100× oil immersion; peripheral blood smear.
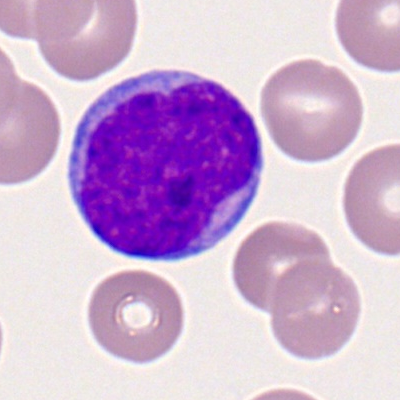 The cell shown is a myeloid blast.